Bone marrow smear.
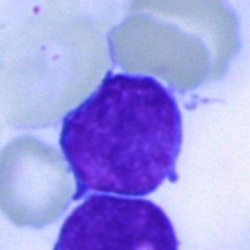
Q: What cell is this?
A: This is a lymphocyte.